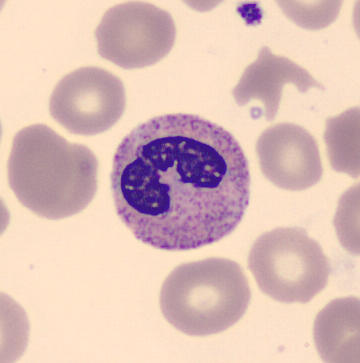 Band-form neutrophil.